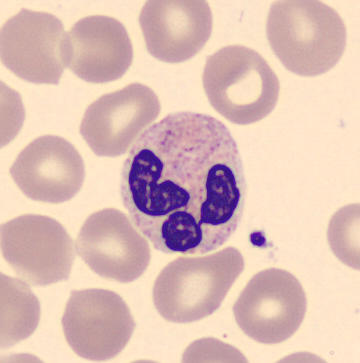Morphological class = neutrophil (segmented).